Brightfield microscopy, 40× oil immersion; bone marrow aspirate smear
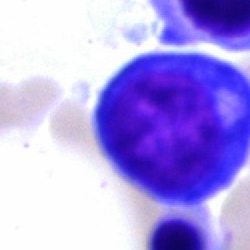 Morphology → nucleated red cell.